Bone marrow smear — 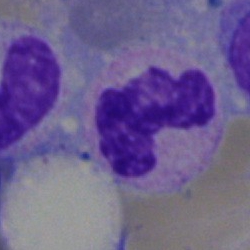
{"cell_type": "neutrophil (band)", "lineage": "myeloid"}